Bone marrow smear:
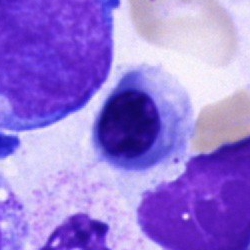Specimen: bone marrow smear.
Classification: erythroblast.
Lineage: erythroid.